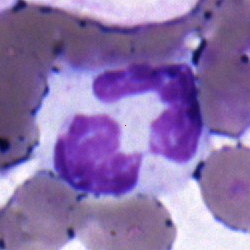 {"cell_type": "neutrophil (segmented)"}